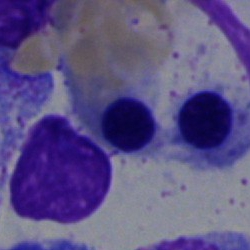
Specimen: bone marrow aspirate smear.
Classification: erythroblast.